Bone marrow aspirate smear.
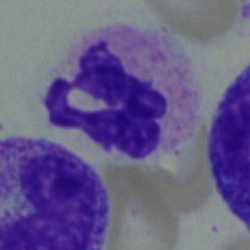Specimen: bone marrow aspirate smear.
Morphological class: segmented neutrophil.